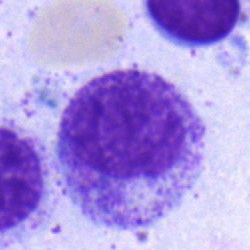Showing a myelocyte.